Bone marrow smear:
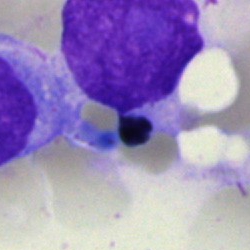Artefact.